Bone marrow smear — 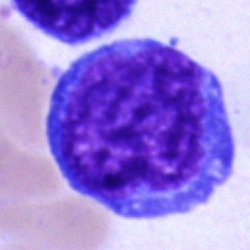Showing a blast.